Bone marrow smear — 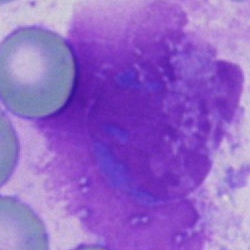
Cell at the center identified as an artifact.